Bone marrow aspirate smear:
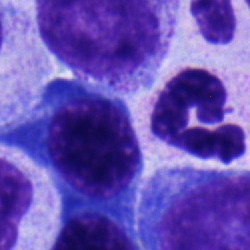
{"cell_type": "erythroblast", "lineage": "erythroid"}